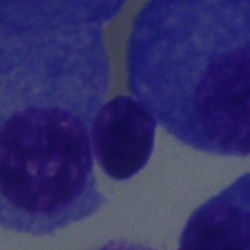
Showing a plasma cell.